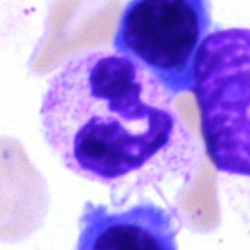{"cell_type": "polymorphonuclear neutrophil"}